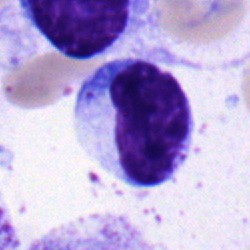
Cell: lymphocyte.